Bone marrow smear.
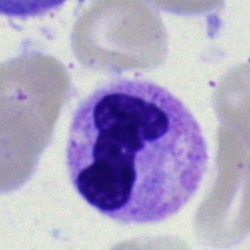
{"cell_type": "polymorphonuclear neutrophil", "lineage": "myeloid"}